Bone marrow smear. Image size 250×250: 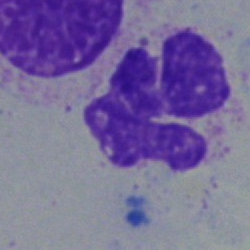{"cell_type": "segmented neutrophil", "lineage": "myeloid"}